Bone marrow aspirate smear — 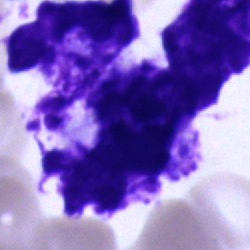
Classification: artifact.